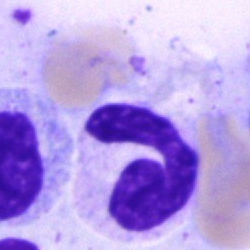

Classification = segmented neutrophil.